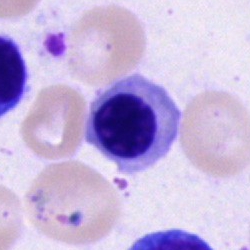Cell type: erythroblast.